Pappenheim-stained; bone marrow aspirate smear
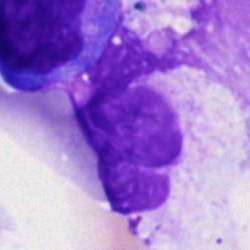

This is an artifact.